Bone marrow smear:
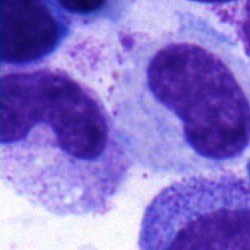
{"cell_type": "neutrophil (band)", "lineage": "myeloid"}